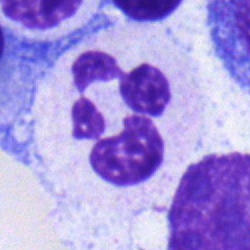

Morphological class: polymorphonuclear neutrophil.